Brightfield microscopy, 40× oil immersion · bone marrow smear:
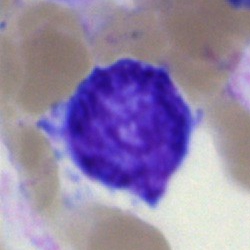
Morphology consistent with a blast.